Bone marrow smear: 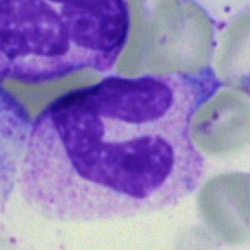 Showing a segmented neutrophil.